Bone marrow aspirate smear — 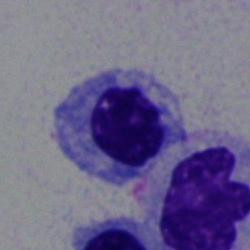

Q: Which cell type is shown here?
A: An erythroblast.